Peripheral blood smear · image size 400×400:
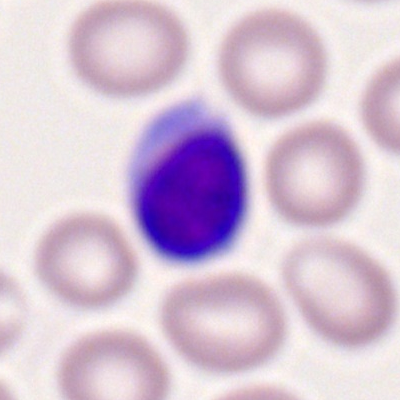

Impression — lymphocyte.